Bone marrow smear:
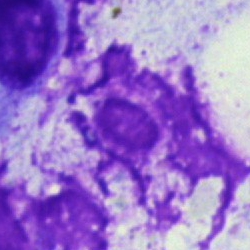

Impression — artefact.